Bone marrow aspirate smear:
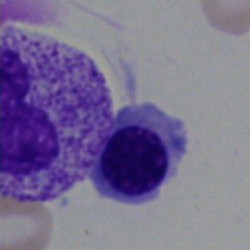
The cell shown is an erythroblast.